Brightfield, 40× oil-immersion objective. Bone marrow aspirate smear: 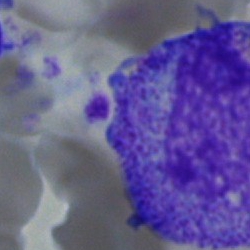

Impression — promyelocyte.